Image size 250×250. Bone marrow aspirate smear:
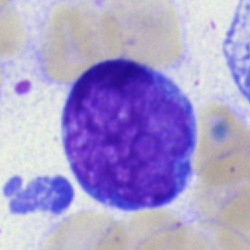
Cell at the center identified as a blast.